250 by 250 pixels · bone marrow smear · 40× objective, oil immersion: 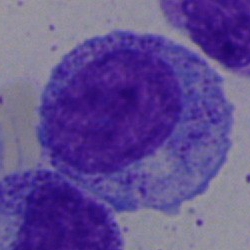

A promyelocyte.